Cell of interest centered in the field; bone marrow aspirate smear — 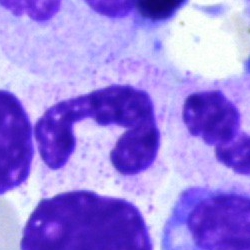
Morphological class: segmented neutrophil.